Bone marrow aspirate smear
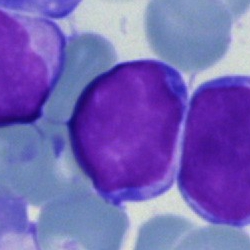
Q: What cell is this?
A: This is a lymphocyte.